Bone marrow aspirate smear:
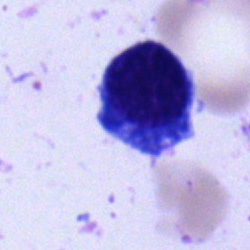

Showing a lymphocyte.